Bone marrow smear — 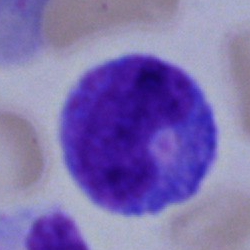
Unidentifiable cell.